Peripheral blood film.
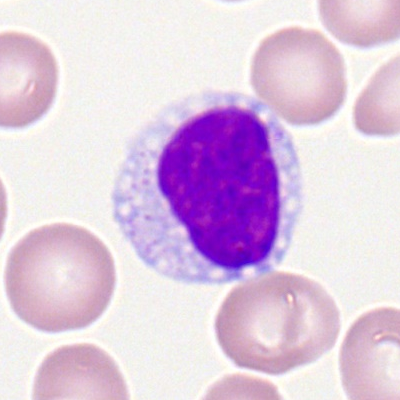

Specimen: peripheral blood smear.
Cell: typical lymphocyte.